Bone marrow smear.
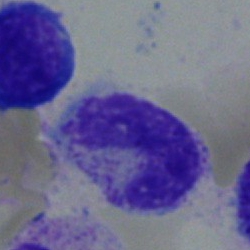Neutrophil (band).